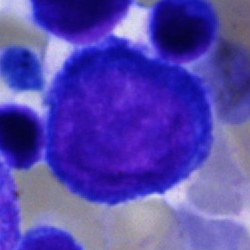Morphological class: proerythroblast.